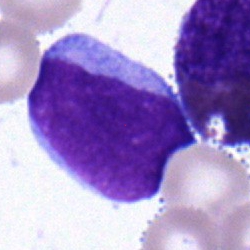

Q: What is the morphological classification of this cell?
A: Blast.